Bone marrow aspirate smear.
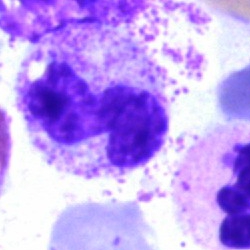

Impression — neutrophil (segmented).